Bone marrow smear. 250 by 250 pixels. Cell of interest centered in the field — 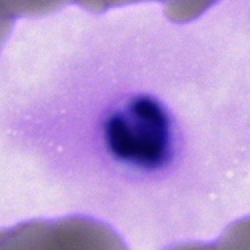 Cell = polymorphonuclear neutrophil.